Bone marrow aspirate smear.
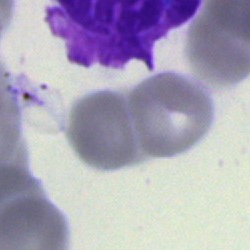 Artefact.